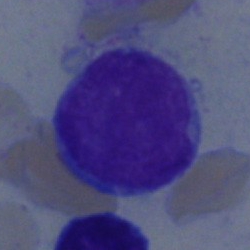
The cell shown is a blast.